May-Grünwald-Giemsa stain; bone marrow aspirate smear; cropped around one cell:
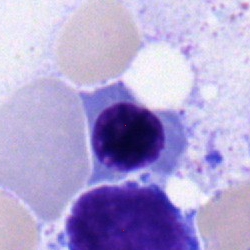
Morphological class = nucleated red blood cell.